Bone marrow aspirate smear. May-Grünwald-Giemsa/Pappenheim stain. Brightfield, 40× oil-immersion objective — 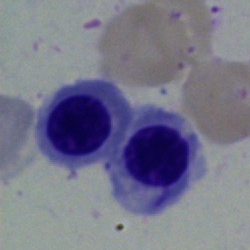Cell — erythroblast.